Romanowsky stain; peripheral blood smear; 100× objective, oil immersion: 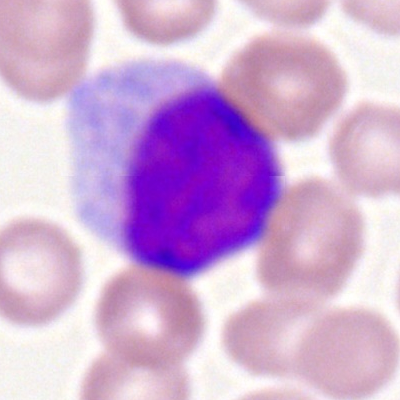Myeloid blast.